Bone marrow aspirate smear — 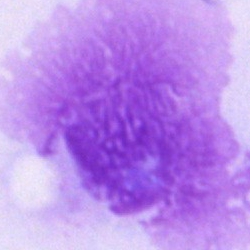
Cell — artifact.